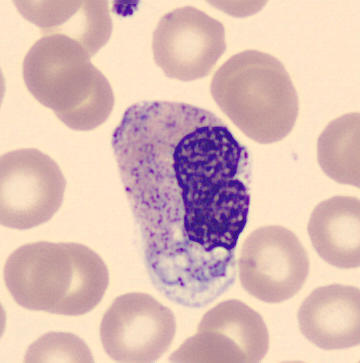 Image: Peripheral blood film. Cell of interest centered in the field.

Q: What cell is this?
A: This is a metamyelocyte.